Bone marrow aspirate smear; MGG-stained; cell of interest centered in the field:
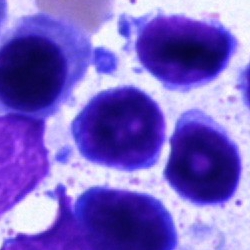 Classification — lymphocyte.